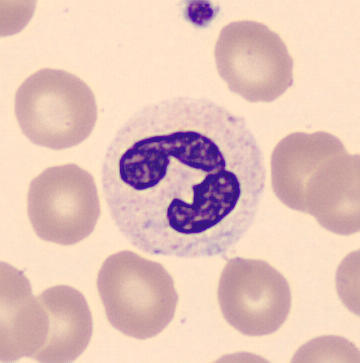 {"cell_type": "segmented neutrophil", "lineage": "myeloid"}

Preparation: Peripheral blood smear.